Bone marrow smear.
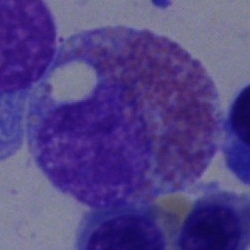Q: What type of cell is this?
A: It is an eosinophil.